Bone marrow smear · 250×250 px — 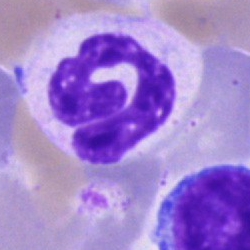

Morphology consistent with a polymorphonuclear neutrophil.